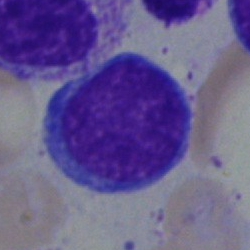 Morphological class: lymphocyte.